250×250 px. 40× oil immersion. Bone marrow smear: 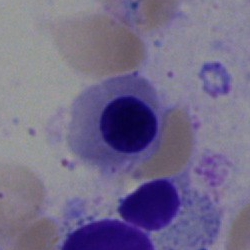The morphological class is erythroblast.